Romanowsky stain. Peripheral blood film: 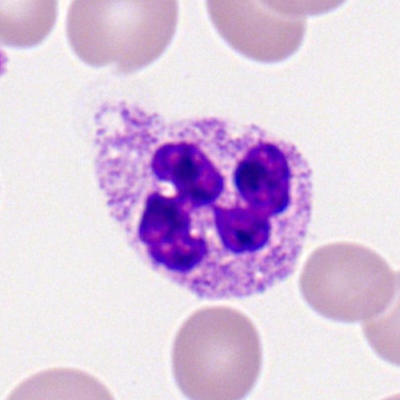

Cell at the center identified as a segmented neutrophil.